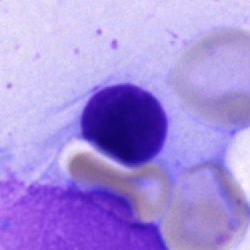

Morphology consistent with an artefact.